Bone marrow aspirate smear · MGG-stained.
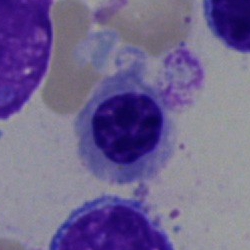
Classification: nucleated red cell.